Bone marrow smear.
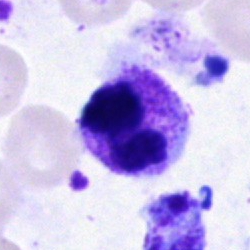 Showing a polymorphonuclear neutrophil.